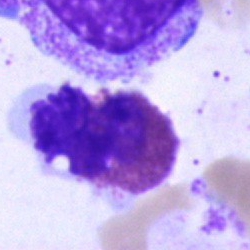
{"cell_type": "eosinophil"}